40× oil immersion. Bone marrow aspirate smear.
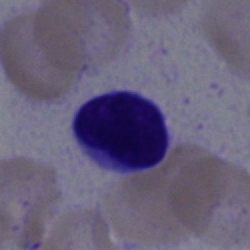Morphology consistent with a lymphocyte.